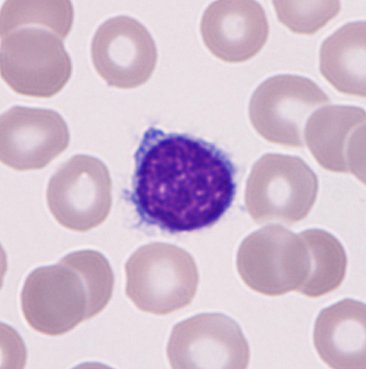
Morphology consistent with a lymphocyte.
Imaged on a CellaVision DM96 analyser. Peripheral blood film.